Bone marrow aspirate smear.
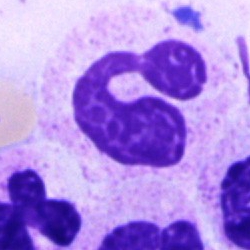
The classification is neutrophil (segmented).